Bone marrow smear · Pappenheim-stained — 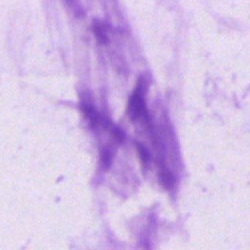
This is an artifact.